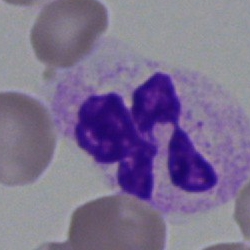

Classification — neutrophil (segmented).